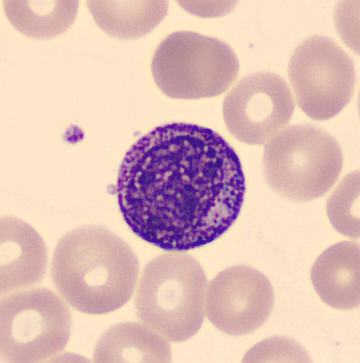 Q: What cell is this?
A: A myelocyte. Preparation: CellaVision DM96; peripheral blood film.